Brightfield, 40× oil-immersion objective; bone marrow aspirate smear.
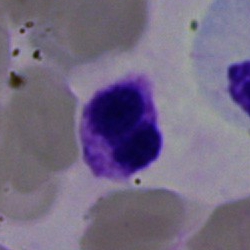
{"cell_type": "basophil", "lineage": "myeloid"}